Bone marrow smear — 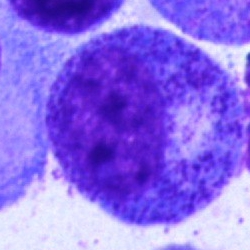Morphology — promyelocyte.